Bone marrow aspirate smear:
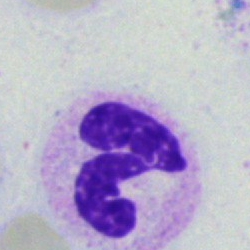Q: What cell is this?
A: A segmented neutrophil.